40× oil immersion. Bone marrow aspirate smear. 250 by 250 pixels:
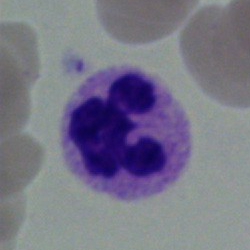 Impression — segmented neutrophil.